400 by 400 pixels; peripheral blood film.
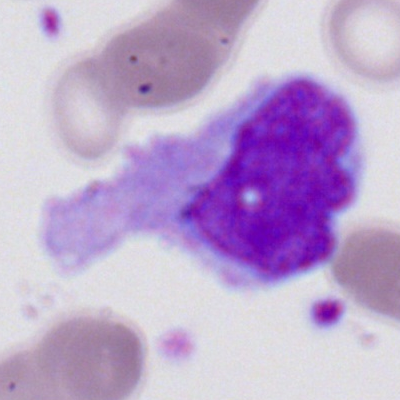 Q: What cell is this?
A: This is a monocyte.